Cropped around one cell · bone marrow aspirate smear:
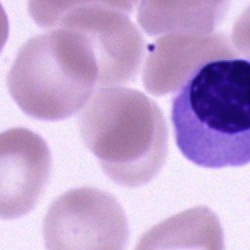
Specimen: bone marrow smear.
Cell: erythroblast.
Lineage: erythroid.